Bone marrow aspirate smear · 250×250 px:
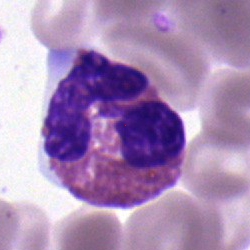
Morphology → eosinophil.